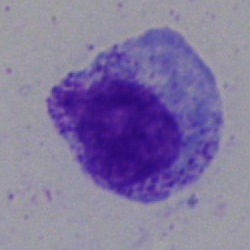

The cell type is progranulocyte.